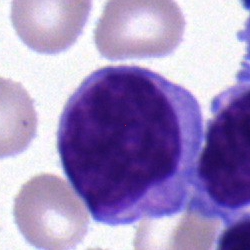Morphological class: lymphocyte.